Bone marrow aspirate smear. Brightfield, 40× oil-immersion objective. 250 by 250 pixels — 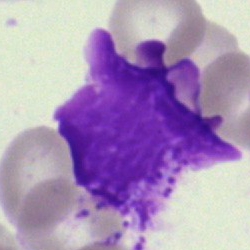Cell = artefact.